Single-cell crop; brightfield, 40× oil-immersion objective; bone marrow aspirate smear:
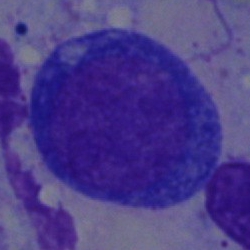 Cell = erythroblast.